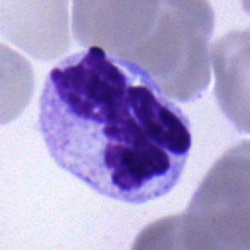
Cell: polymorphonuclear neutrophil.